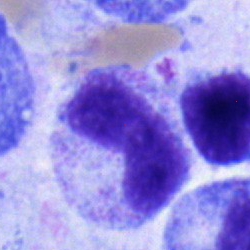

Impression → band-form neutrophil.